Single-cell crop; bone marrow smear; image size 250×250:
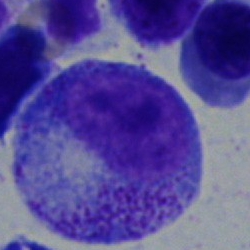Q: What is the morphological classification of this cell?
A: This is a promyelocyte.